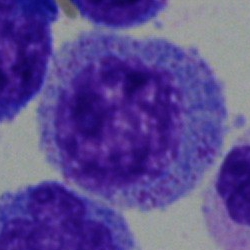

Q: What cell is this?
A: This is a myelocyte.